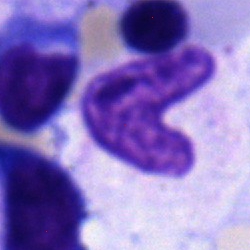

The classification is band neutrophil.